Bone marrow aspirate smear
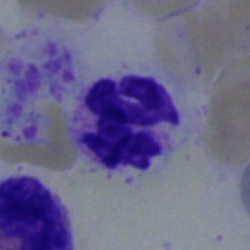

Cell type — neutrophil (segmented).